400 by 400 pixels; peripheral blood smear
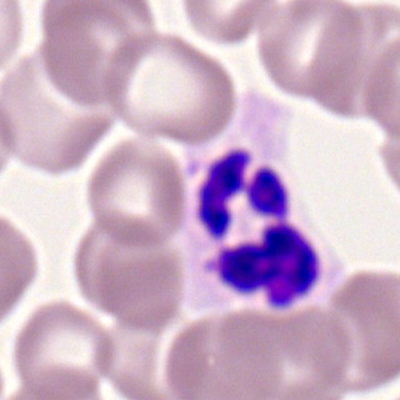

Showing a segmented neutrophil.